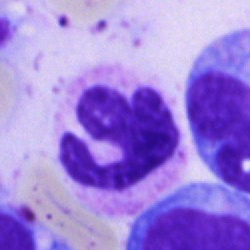

Morphological class — polymorphonuclear neutrophil.